Bone marrow aspirate smear:
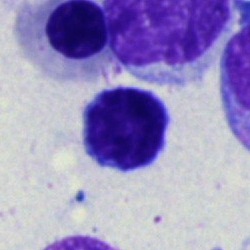

Cell: lymphocyte.